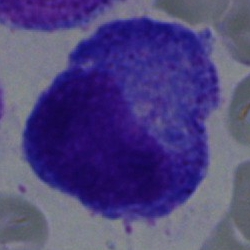 The cell shown is a promyelocyte.